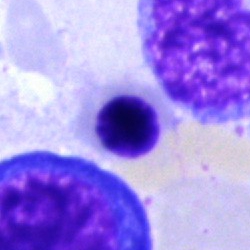

{"cell_type": "erythroblast", "lineage": "erythroid"}